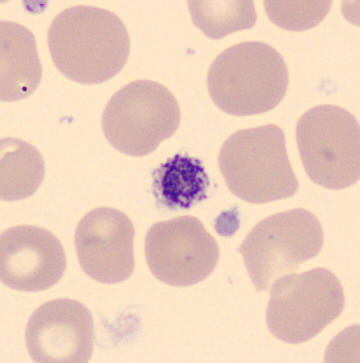

Classification = platelet.